Peripheral blood film; brightfield, 100× oil-immersion objective: 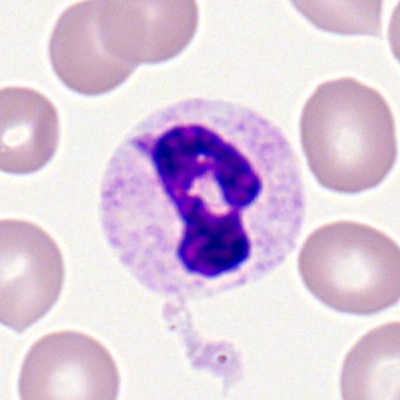

Specimen: peripheral blood film.
Cell type: polymorphonuclear neutrophil.
Lineage: myeloid.